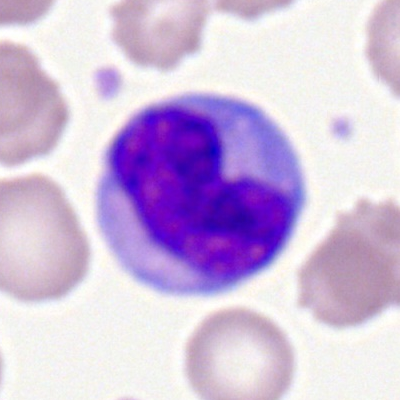 Morphological class = monocyte.